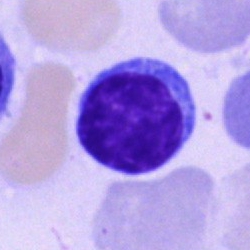

{"cell_type": "lymphocyte"}